Peripheral blood smear: 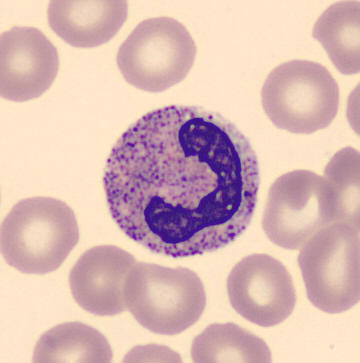
Classification: band-form neutrophil.